Bone marrow aspirate smear
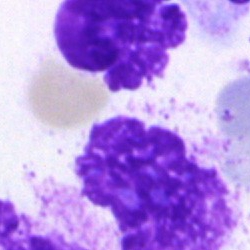Impression — artifact.